Bone marrow aspirate smear — 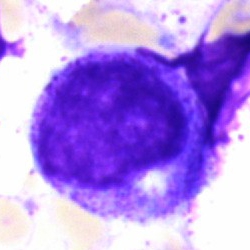 Cell type — promyelocyte.